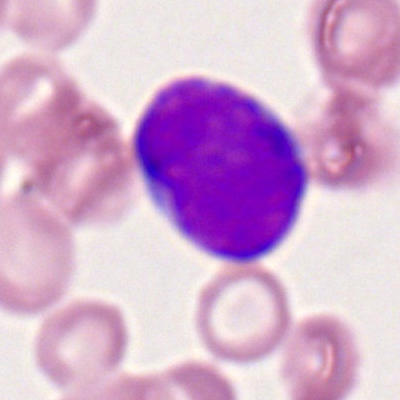Q: What cell is this?
A: A myeloid blast.